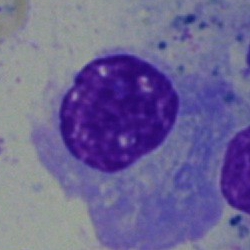 Q: Identify the cell.
A: Plasma cell.